Bone marrow smear: 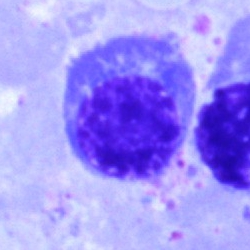Showing an erythroblast.